Bone marrow smear: 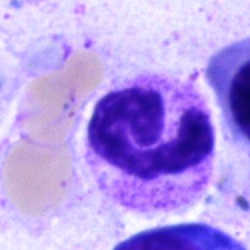 Polymorphonuclear neutrophil.